Peripheral blood smear; brightfield, 100× oil-immersion objective: 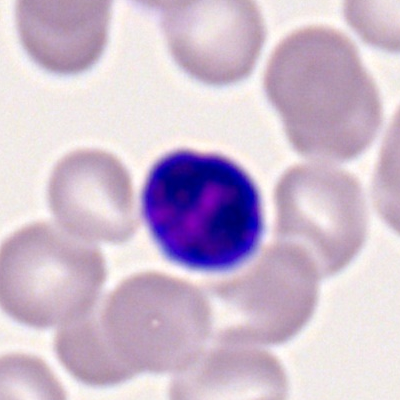Cell at the center identified as a lymphocyte.